Bone marrow smear
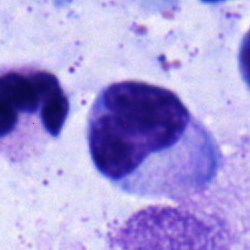

A neutrophil (band).